Field centered on one cell · bone marrow smear:
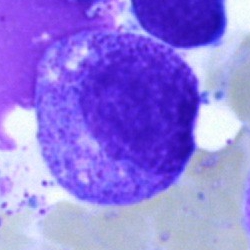

Impression — myelocyte.